Bone marrow aspirate smear.
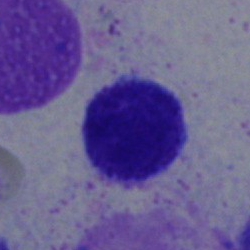
Q: Identify the cell.
A: It is a lymphocyte.